Bone marrow smear
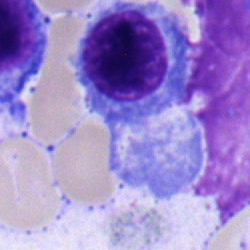

Specimen: bone marrow smear.
Cell type: erythroblast.